Bone marrow smear.
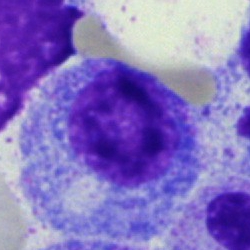

Morphology consistent with a promyelocyte.